Bone marrow smear:
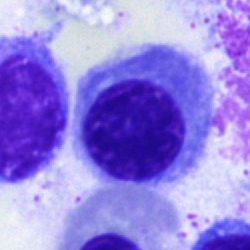
Classification: basophilic granulocyte.